Bone marrow aspirate smear · brightfield microscopy, 40× oil immersion · 250×250 px: 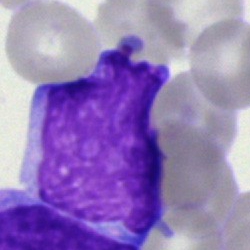
Showing a blast.